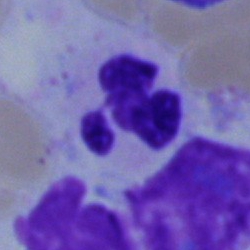
Neutrophil (segmented).